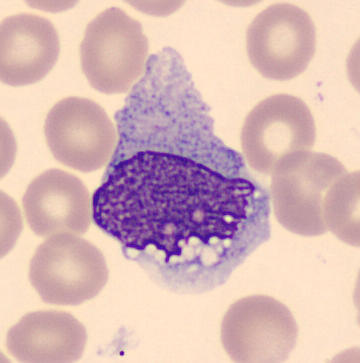
{"cell_type": "monocyte", "lineage": "myeloid"}